Peripheral blood smear.
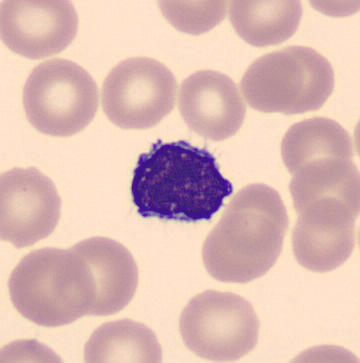Lymphocyte.